Bone marrow aspirate smear. May-Grünwald-Giemsa stain:
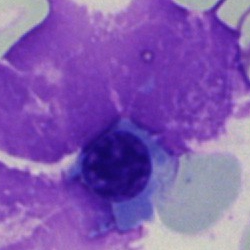Showing an artefact.